250 by 250 pixels. Bone marrow aspirate smear:
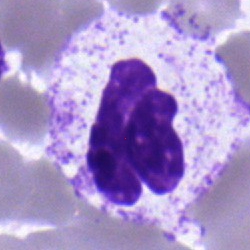
{"cell_type": "neutrophil (segmented)", "lineage": "myeloid"}